Cell of interest centered in the field. Bone marrow smear.
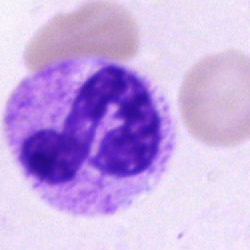Classification — band neutrophil.